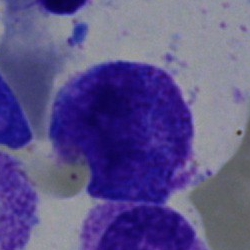Q: What is the morphological classification of this cell?
A: It is a progranulocyte.